Bone marrow smear — 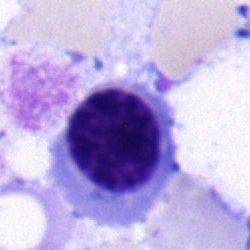
Impression — erythroblast.